Romanowsky-type stain. Peripheral blood film.
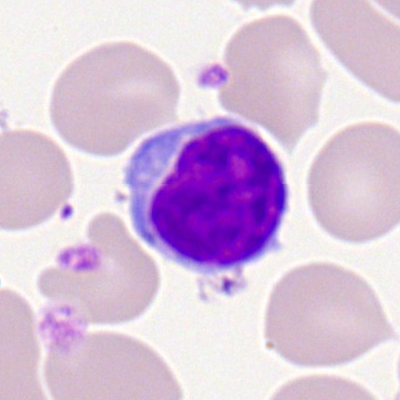
Morphology → lymphocyte.